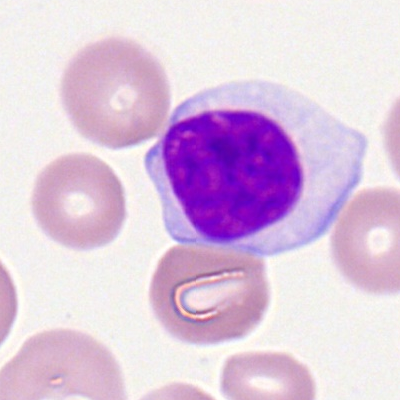Specimen: peripheral blood film.
Classification: lymphocyte.
Lineage: lymphoid.